Bone marrow aspirate smear · 40× objective, oil immersion:
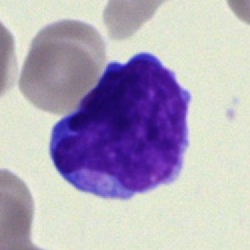The morphological class is blast.